Bone marrow smear:
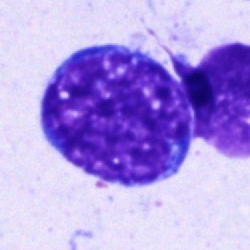Specimen: bone marrow aspirate smear.
Classification: blast.